Bone marrow aspirate smear · 250×250 px: 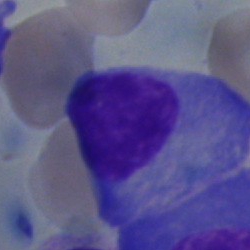
Impression — plasma cell.